250×250 px · bone marrow aspirate smear
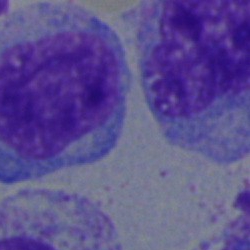

Morphology → blast cell.